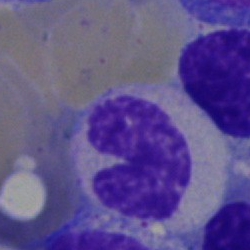 Specimen: bone marrow smear.
Morphological class: band-form neutrophil.
Lineage: myeloid.